Single-cell crop · MGG-stained · bone marrow smear: 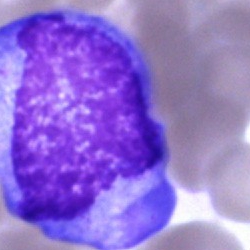{"cell_type": "promyelocyte"}